250 by 250 pixels. Bone marrow aspirate smear — 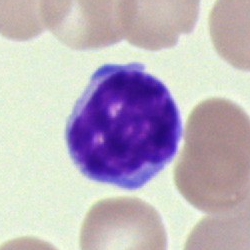

Classification — lymphocyte.